MGG-stained. Bone marrow aspirate smear.
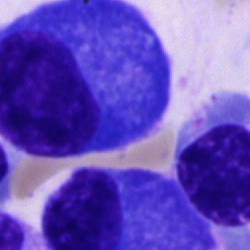

Classification — plasma cell.